Bone marrow smear.
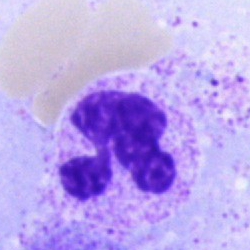Showing a segmented neutrophil.